Bone marrow aspirate smear; brightfield, 40× oil-immersion objective — 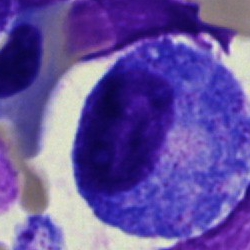 Progranulocyte.